Bone marrow smear — 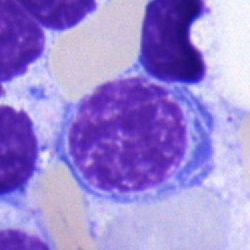Q: What type of cell is this?
A: Erythroblast.